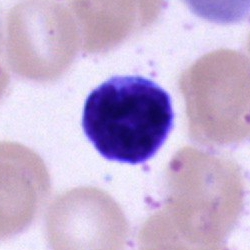

Morphological class: lymphocyte.